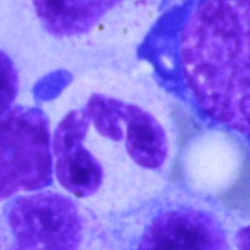This is a segmented neutrophil.